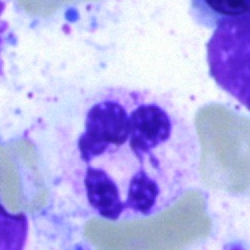

Specimen: bone marrow aspirate smear.
Cell: neutrophil (segmented).